Bone marrow aspirate smear
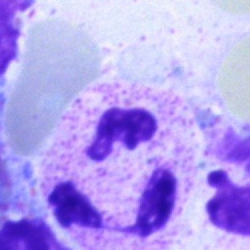

Neutrophil (segmented).